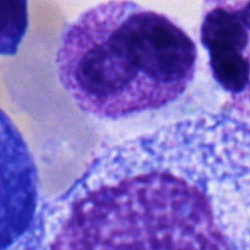 Morphological class — stab cell.